Bone marrow smear. 250 by 250 pixels.
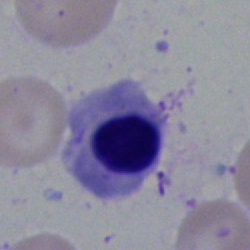
{"cell_type": "erythroblast", "lineage": "erythroid"}